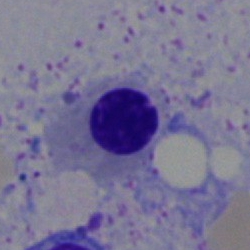

Specimen: bone marrow aspirate smear.
Classification: nucleated red cell.